40× oil immersion; bone marrow aspirate smear:
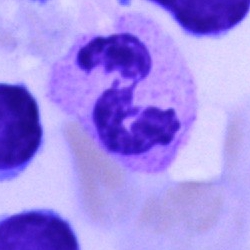 Q: What is shown here?
A: It is a polymorphonuclear neutrophil.